Bone marrow smear; 250×250
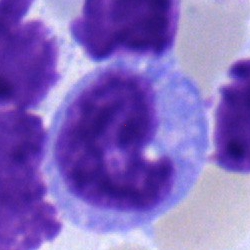Monocyte.